Bone marrow smear: 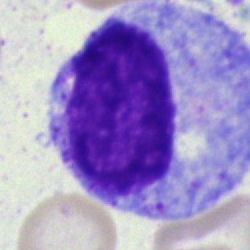

Specimen: bone marrow aspirate smear.
Morphological class: promyelocyte.
Lineage: myeloid.